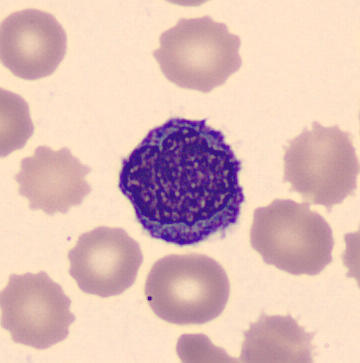

Cell = monocyte. Peripheral blood smear. Imaged on a CellaVision DM96 analyser.